Bone marrow smear:
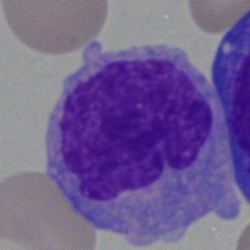Classification — monocyte.